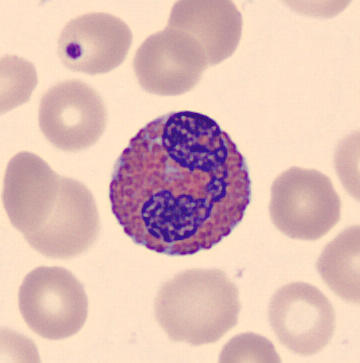

Showing an eosinophilic granulocyte.